Bone marrow aspirate smear: 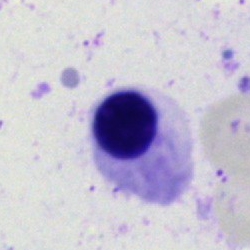

Cell = erythroblast.